400×400 px · peripheral blood film: 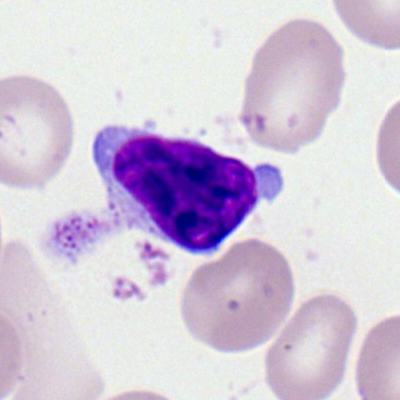

Q: Identify the cell.
A: It is a lymphocyte.